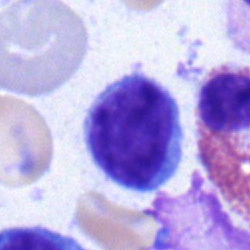

Bone marrow aspirate smear, cell at the center — lymphocyte.